Bone marrow smear
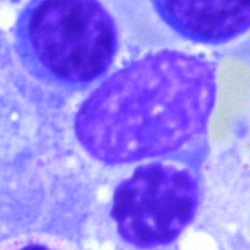 Specimen: bone marrow aspirate smear.
Cell: artifact.